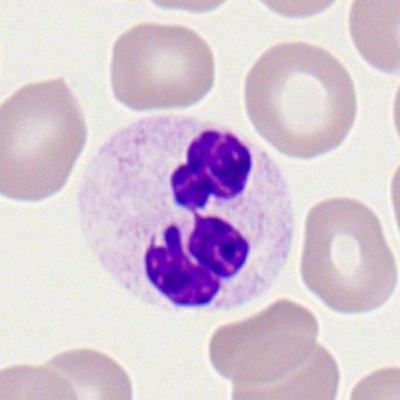 Morphological class = polymorphonuclear neutrophil.